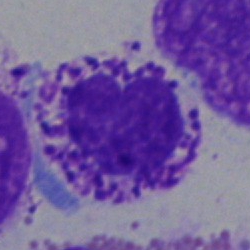

Specimen: bone marrow aspirate smear.
Cell: basophil.
Lineage: myeloid.